Bone marrow smear — 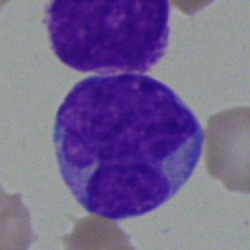

Morphology consistent with a blast cell.